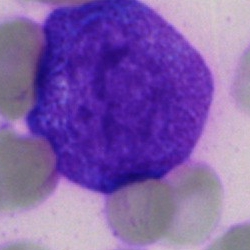 {"cell_type": "promyelocyte", "lineage": "myeloid"}